MGG-stained · bone marrow aspirate smear — 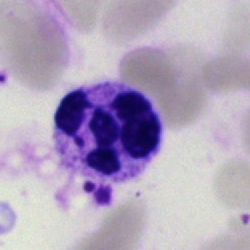

Showing a polymorphonuclear neutrophil.